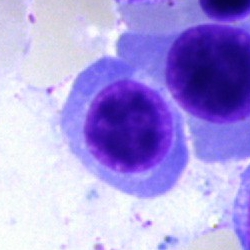 Single-cell crop from a bone marrow smear: normoblast.